Bone marrow aspirate smear; brightfield microscopy, 40× oil immersion.
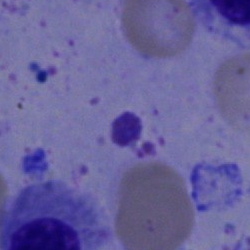
Cell type — artifact.